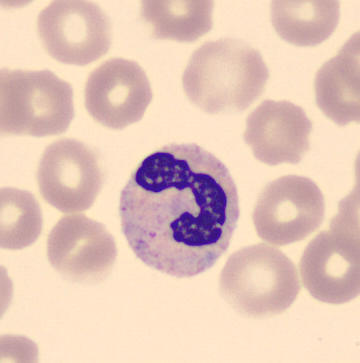
Preparation: Peripheral blood film.

Classification — neutrophil (band).